Bone marrow smear
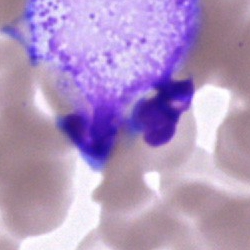
Classification: unidentifiable cell.